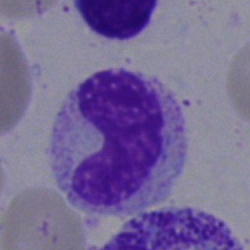 A neutrophil (band) on a bone marrow smear.